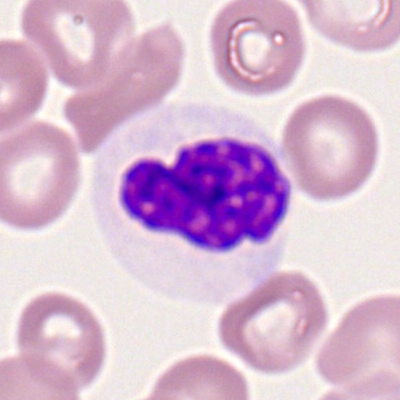

Morphological class = polymorphonuclear neutrophil.